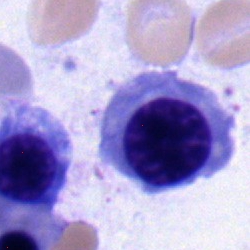 Specimen: bone marrow aspirate smear.
Cell type: erythroblast.